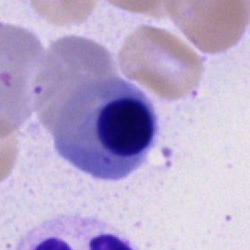 Specimen: bone marrow smear.
Morphological class: nucleated red cell.